Bone marrow smear. Pappenheim-stained
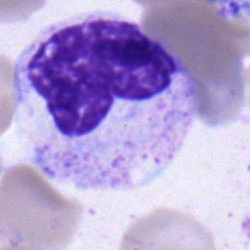
Morphology → metamyelocyte.